Bone marrow aspirate smear · image size 250×250 — 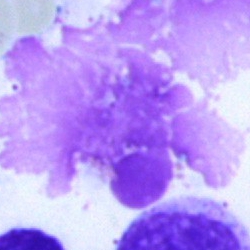

Morphology — artifact.